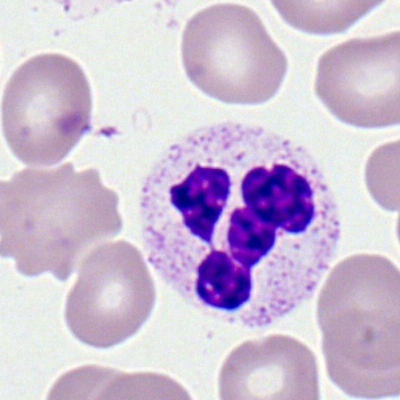Specimen: peripheral blood film.
Cell type: polymorphonuclear neutrophil.
Lineage: myeloid.